Bone marrow smear: 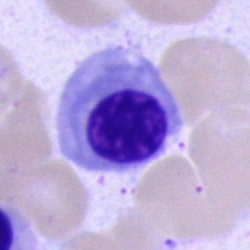
Impression → nucleated red cell.